Bone marrow aspirate smear: 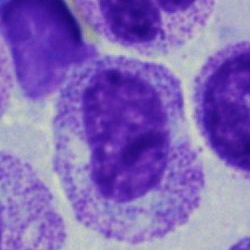
Specimen: bone marrow aspirate smear.
Classification: myelocyte.
Lineage: myeloid.